May-Grünwald-Giemsa/Pappenheim stain; bone marrow aspirate smear — 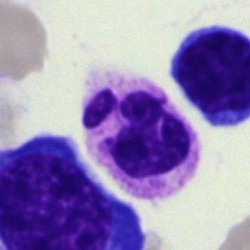

Neutrophil (segmented).